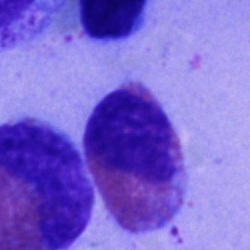Cell type — basophilic granulocyte.